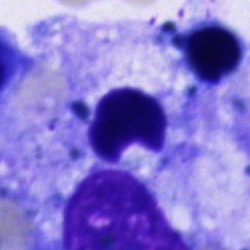Q: What is shown here?
A: An artefact.